Field centered on one cell; bone marrow aspirate smear:
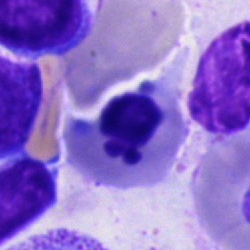Morphology consistent with a nucleated red blood cell.